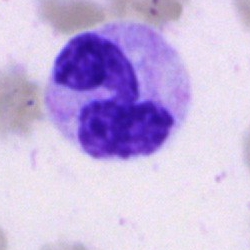
Single-cell crop from a bone marrow smear: neutrophil (segmented).